Bone marrow aspirate smear: 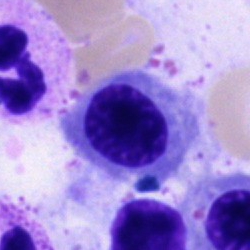Normoblast.